40× objective, oil immersion. Bone marrow aspirate smear. 250×250 — 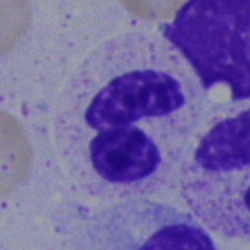Showing a segmented neutrophil.